Bone marrow smear: 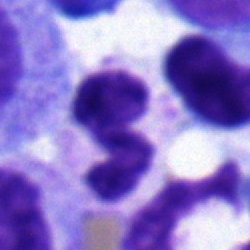

Q: What is the morphological classification of this cell?
A: It is a polymorphonuclear neutrophil.